400×400 px; peripheral blood film:
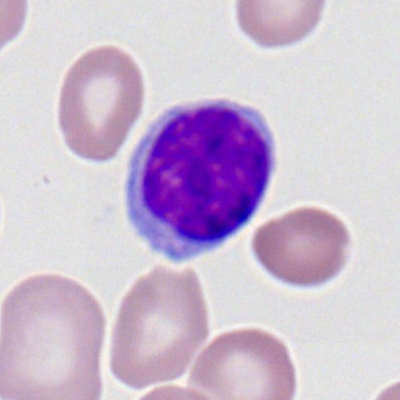

Cell at the center identified as a typical lymphocyte.